250 by 250 pixels. Bone marrow smear
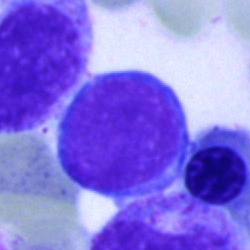
Cell: lymphocyte.